Bone marrow aspirate smear; image size 250×250.
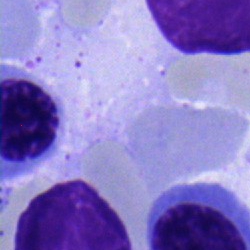Q: Which cell type is shown here?
A: This is a nucleated red cell.